250 by 250 pixels; bone marrow smear — 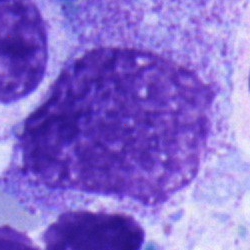Specimen: bone marrow aspirate smear.
Morphological class: myelocyte.
Lineage: myeloid.